Bone marrow smear:
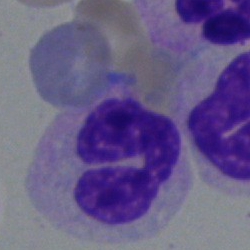 Cell type — neutrophil (segmented).